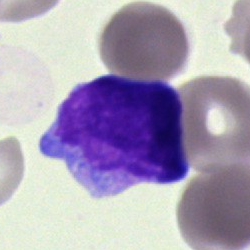

{"cell_type": "blast"}